Bone marrow aspirate smear: 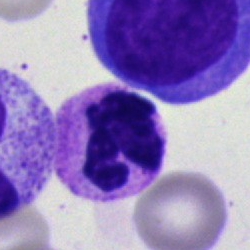 Morphology consistent with a segmented neutrophil.